Bone marrow smear — 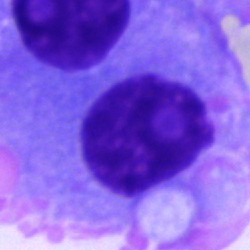
Showing a plasma cell.